40× oil immersion · bone marrow aspirate smear
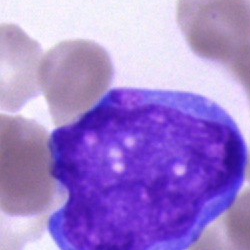Specimen: bone marrow smear.
Cell: blast.